Image size 250×250. Bone marrow aspirate smear. Pappenheim-stained.
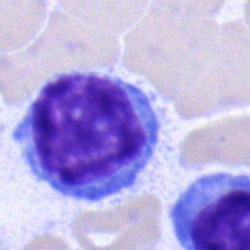Q: What is the morphological classification of this cell?
A: Lymphocyte.